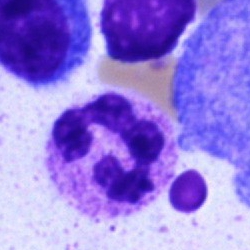

A polymorphonuclear neutrophil.